Bone marrow aspirate smear; brightfield, 40× oil-immersion objective — 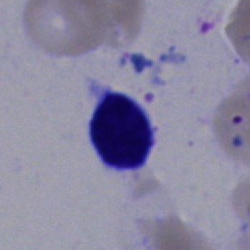

Cell at the center identified as a normoblast.